Bone marrow aspirate smear — 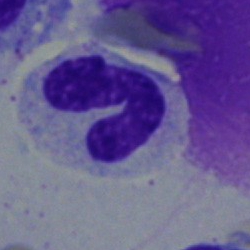Specimen: bone marrow smear.
Cell type: stab cell.
Lineage: myeloid.